Peripheral blood film · M8 digital microscope (Precipoint), 100× oil immersion:
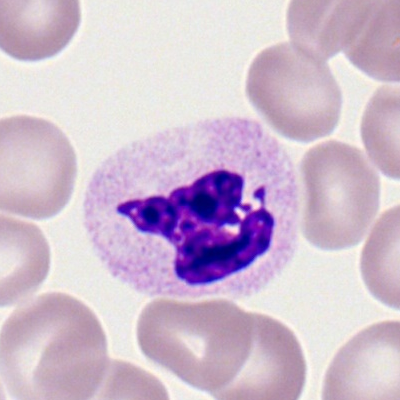 Cell = polymorphonuclear neutrophil.